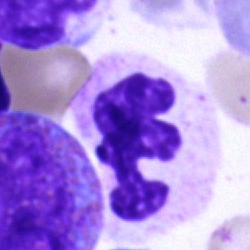 The cell shown is a neutrophil (segmented).